Cropped around one cell; bone marrow smear; 250 by 250 pixels — 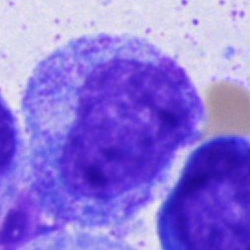 This is a progranulocyte.